Bone marrow smear
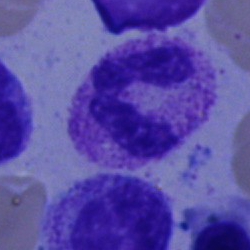A polymorphonuclear neutrophil.